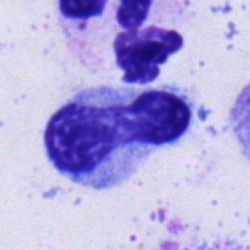 Specimen: bone marrow smear.
Cell type: stab cell.